Bone marrow smear — 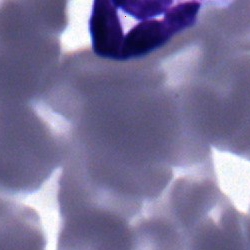
Specimen: bone marrow aspirate smear.
Cell: polymorphonuclear neutrophil.
Lineage: myeloid.